Bone marrow smear
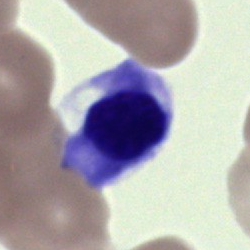

Showing a nucleated red cell.